Bone marrow aspirate smear — 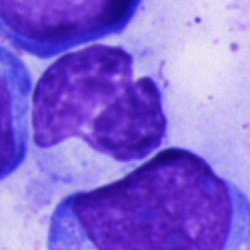This is an unidentifiable cell.